Peripheral blood smear: 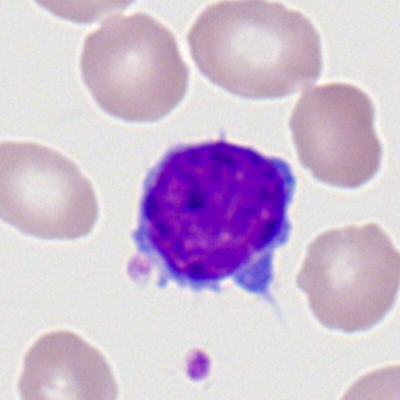 Cell at the center identified as a typical lymphocyte.